Single-cell crop · brightfield, 40× oil-immersion objective · bone marrow aspirate smear.
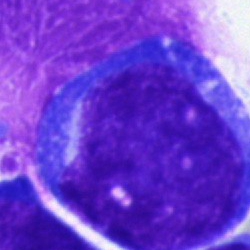The cell type is blast.